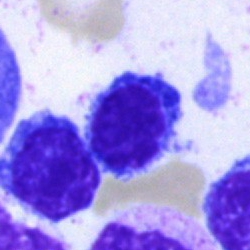 A lymphocyte.